Image size 400×400; peripheral blood smear — 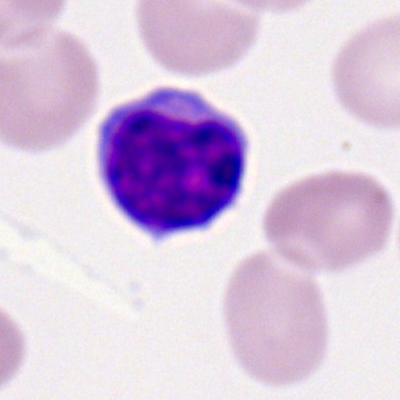 Impression → typical lymphocyte.